Bone marrow smear
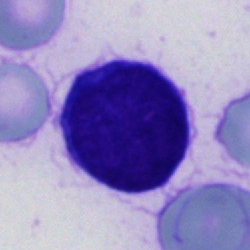
Morphology consistent with an unidentifiable cell.